Bone marrow aspirate smear.
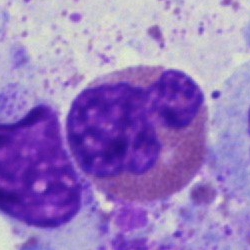Morphological class — eosinophil.